MGG-stained. Bone marrow smear. 250 by 250 pixels.
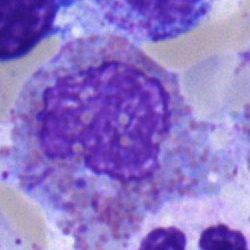 Q: What is the morphological classification of this cell?
A: Eosinophilic granulocyte.